Bone marrow aspirate smear:
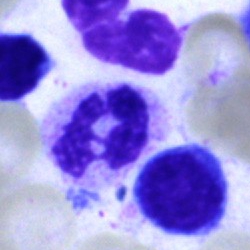

The classification is neutrophil (segmented).